Bone marrow smear · 40× objective, oil immersion — 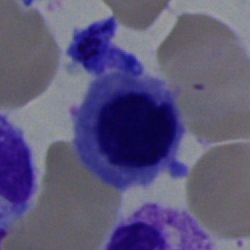

Classification: erythroblast.